Bone marrow aspirate smear. Brightfield microscopy, 40× oil immersion:
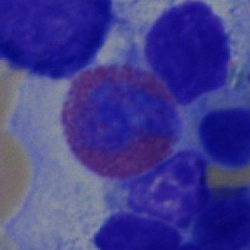Cell type: eosinophil.